Bone marrow smear:
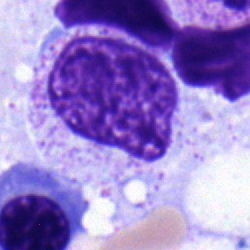

Cell at the center identified as a myelocyte.